Bone marrow aspirate smear
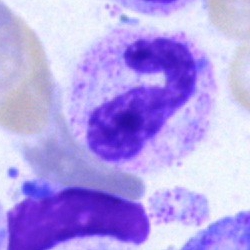Impression — segmented neutrophil.